Field centered on one cell; bone marrow smear:
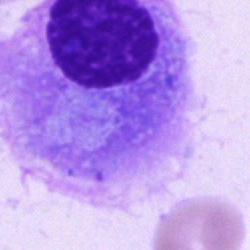 Morphology consistent with a plasmacyte.